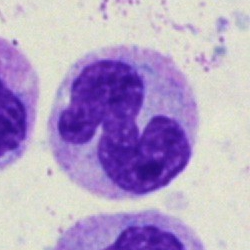 Morphology → monocyte.